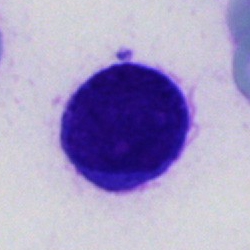
Bone marrow smear showing an unidentifiable cell.